250×250 px; bone marrow aspirate smear:
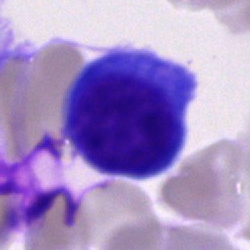 Classification = plasma cell.